250 by 250 pixels; May-Grünwald-Giemsa stain; bone marrow aspirate smear.
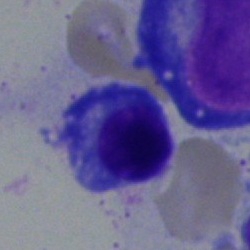Q: What type of cell is this?
A: This is a plasmacyte.